Bone marrow aspirate smear
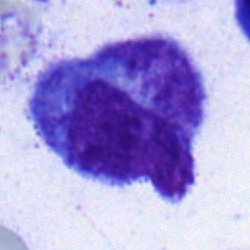
Q: What type of cell is this?
A: It is a promyelocyte.